MGG-stained. Bone marrow smear: 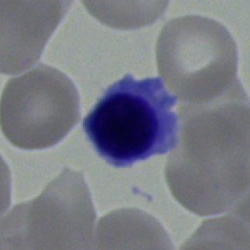

{"cell_type": "normoblast", "lineage": "erythroid"}